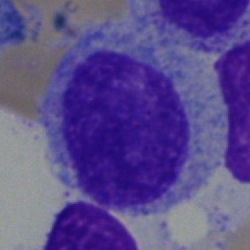

Showing a progranulocyte.